MGG-stained · peripheral blood film.
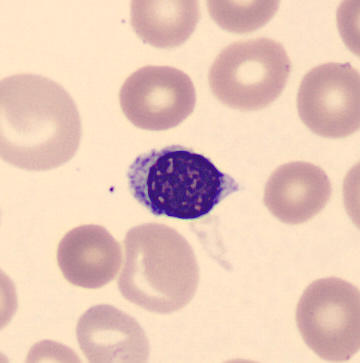

Identified as an erythroblast.